Bone marrow smear: 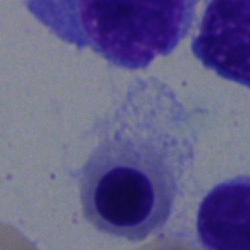The morphological class is nucleated red cell.